Pappenheim-stained. Bone marrow aspirate smear. 250×250 px:
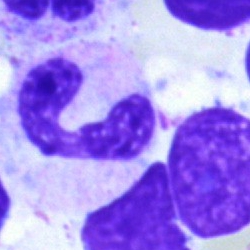

Q: Identify the cell.
A: Neutrophil (segmented).